Bone marrow aspirate smear:
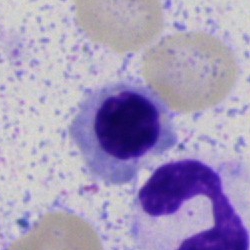
Q: What type of cell is this?
A: This is a normoblast.